Bone marrow aspirate smear. Brightfield microscopy, 40× oil immersion — 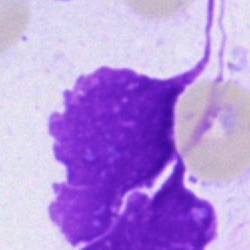

Artifact.